Bone marrow aspirate smear. Image size 250×250. Pappenheim-stained
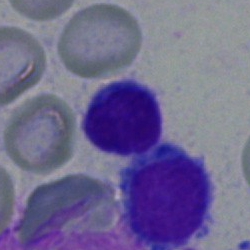 Lymphocyte.